100× objective, oil immersion; cropped around one cell; peripheral blood smear — 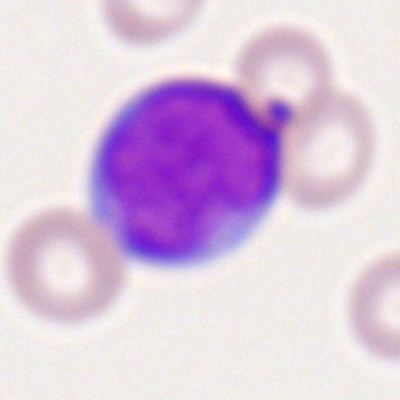 Q: What is shown here?
A: This is a myeloblast.